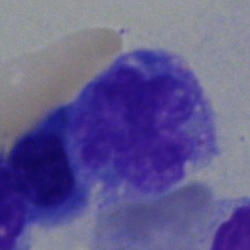

Morphology — monocyte.